Bone marrow smear
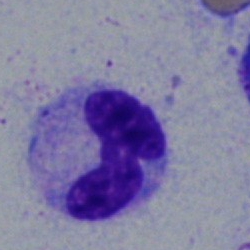

The cell shown is a neutrophil (band).